Bone marrow aspirate smear.
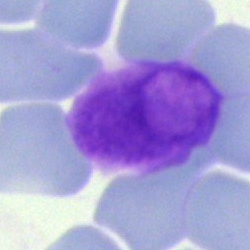

Morphological class = artefact.